Bone marrow smear. Single-cell crop — 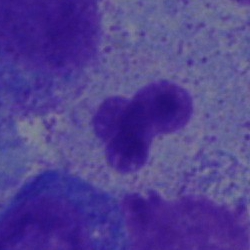A band-form neutrophil.